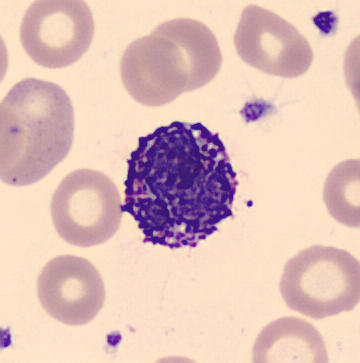
A basophilic granulocyte.
Image: CellaVision DM96 · peripheral blood smear.